250 by 250 pixels. Bone marrow smear
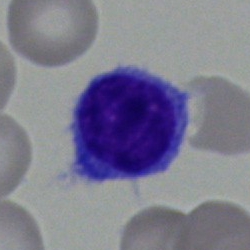

This is a lymphocyte.